Bone marrow aspirate smear · 250 by 250 pixels
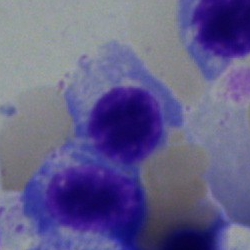 Nucleated red cell.